Bone marrow smear. 40× oil immersion: 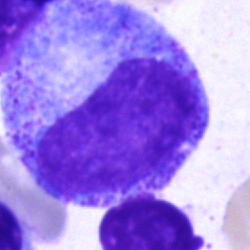Cell at the center identified as a progranulocyte.